40× objective, oil immersion. Bone marrow aspirate smear:
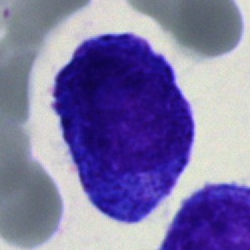This is a blast.